Pappenheim-stained. Bone marrow aspirate smear
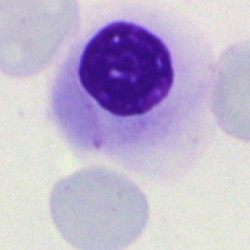

Cell type: artefact.